Peripheral blood smear — 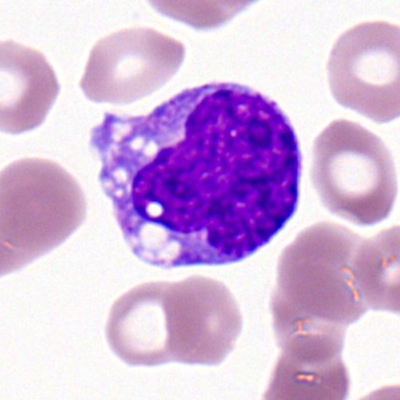Classification: monocyte.